Bone marrow smear · field centered on one cell:
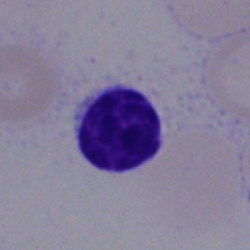

The morphological class is lymphocyte.